Romanowsky-type stain; peripheral blood film: 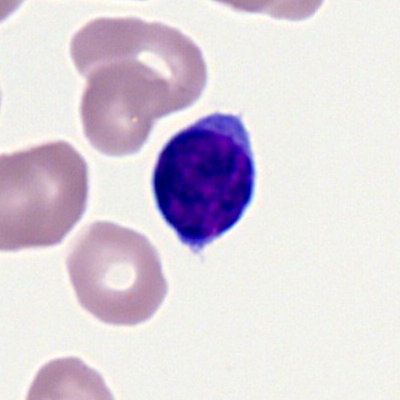 The cell type is lymphocyte.